Bone marrow smear — 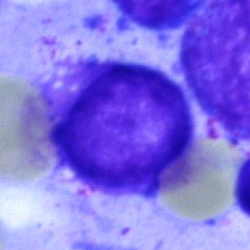 The classification is blast.